May-Grünwald-Giemsa stain; bone marrow aspirate smear — 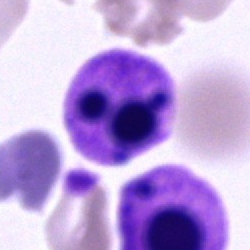Specimen: bone marrow smear.
Cell type: unidentifiable cell.